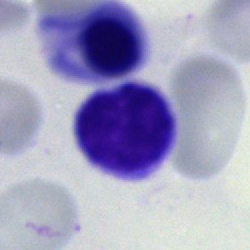

Morphological class: lymphocyte.